Image size 250×250. Bone marrow smear: 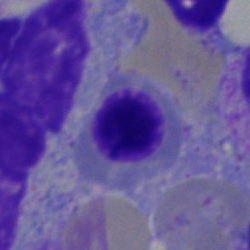

Q: What type of cell is this?
A: Nucleated red cell.